Peripheral blood smear.
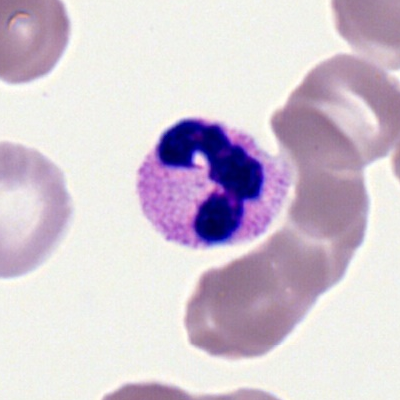The cell type is polymorphonuclear neutrophil.